Bone marrow smear.
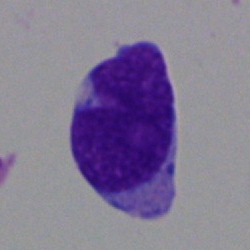
Cell type: blast cell.